Bone marrow smear; 40× objective, oil immersion — 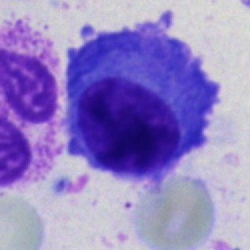Morphological class — plasma cell.